Bone marrow aspirate smear
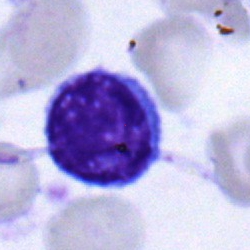

The cell shown is a lymphocyte.